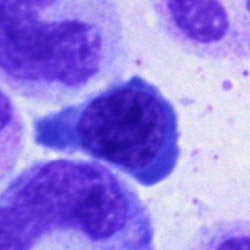 Q: What is the morphological classification of this cell?
A: An erythroblast.